Field centered on one cell; bone marrow aspirate smear — 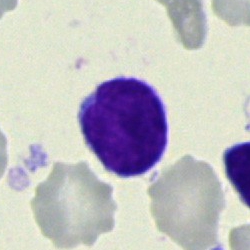
This is a lymphocyte.